Bone marrow smear · 40× oil immersion
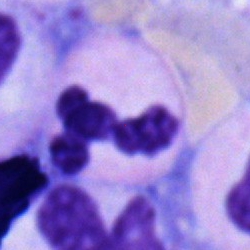

A polymorphonuclear neutrophil.